Bone marrow smear.
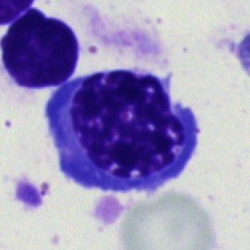
Q: What type of cell is this?
A: Nucleated red cell.